Field centered on one cell · bone marrow smear: 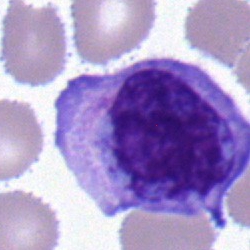This is a lymphocyte.